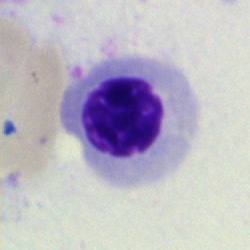

Q: What cell is this?
A: It is a normoblast.